100× oil immersion. Peripheral blood film. Romanowsky stain:
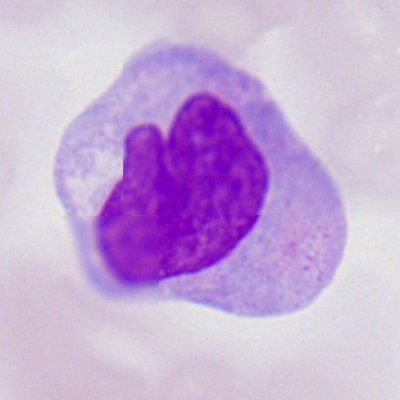 Q: Identify the cell.
A: It is a monocyte.